Peripheral blood smear · brightfield, 100× oil-immersion objective · field centered on one cell — 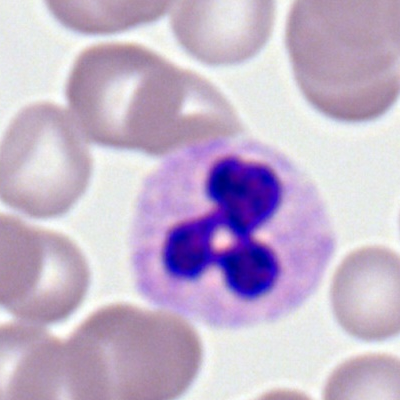
Showing a segmented neutrophil.